Bone marrow aspirate smear:
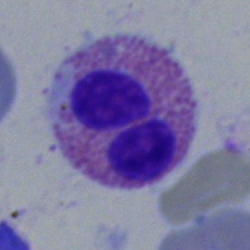

Impression → eosinophilic granulocyte.